Bone marrow aspirate smear — 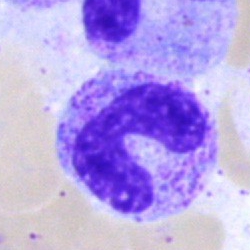

Impression — band-form neutrophil.